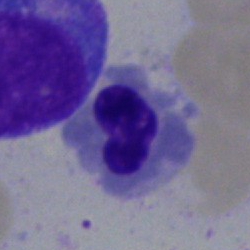 A nucleated red cell.